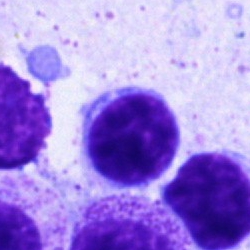

Specimen: bone marrow aspirate smear.
Cell: lymphocyte.
Lineage: lymphoid.